Bone marrow aspirate smear — 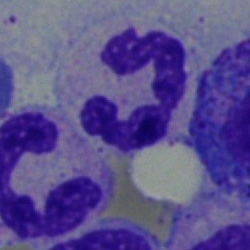

Q: What is the morphological classification of this cell?
A: A segmented neutrophil.